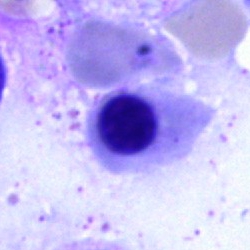
The morphological class is nucleated red cell.